Bone marrow smear: 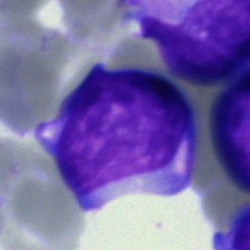A blast.